Bone marrow aspirate smear; 40× oil immersion; 250 by 250 pixels:
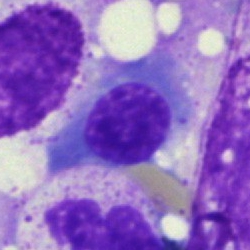 Cell type — nucleated red blood cell.